Bone marrow smear
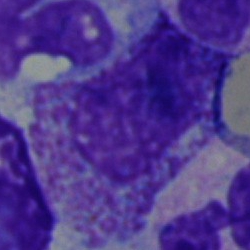
Morphological class: myelocyte.